Bone marrow aspirate smear: 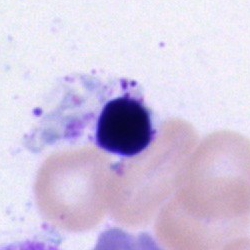
Morphology — nucleated red cell.